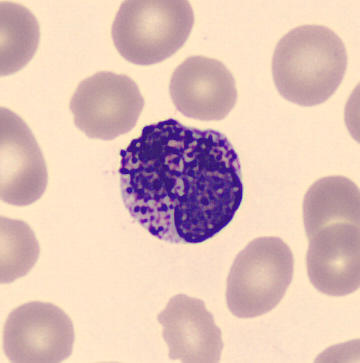

Morphology — basophil.